250 by 250 pixels; bone marrow smear; 40× objective, oil immersion.
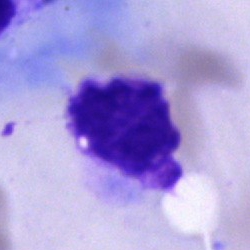

Specimen: bone marrow smear.
Morphological class: artefact.